Bone marrow aspirate smear.
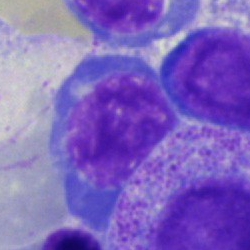
Cell type — nucleated red blood cell.